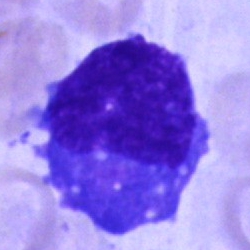A blast cell.